Peripheral blood smear · field centered on one cell
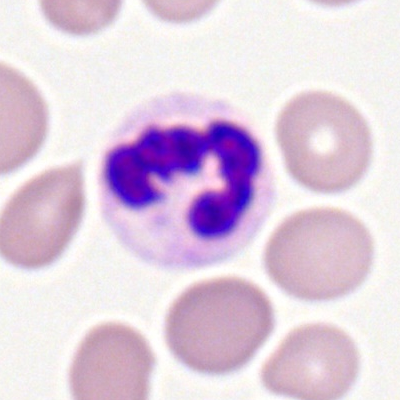Cell type: neutrophil (segmented).